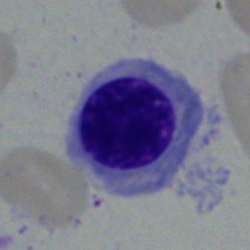 Q: What type of cell is this?
A: A nucleated red cell.